Bone marrow aspirate smear — 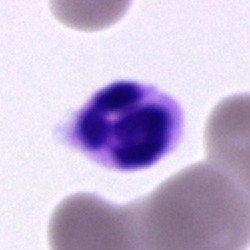
Q: What cell is this?
A: This is a polymorphonuclear neutrophil.